Bone marrow aspirate smear
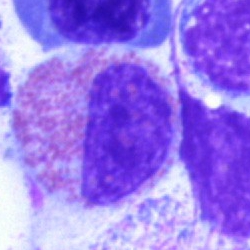The cell is eosinophilic granulocyte.